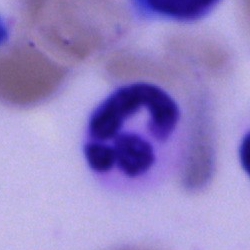
Segmented neutrophil.